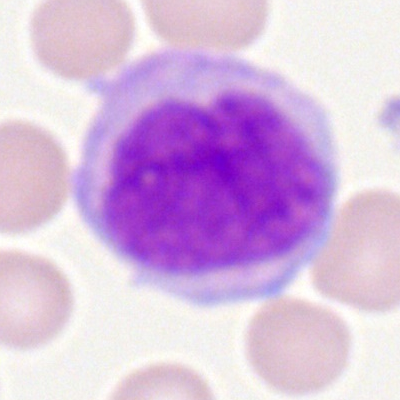

The morphological class is monocyte.